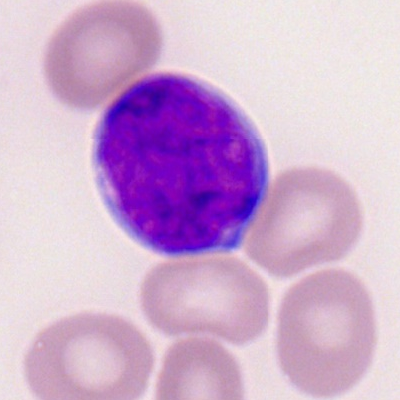
Specimen: peripheral blood film.
Cell: myeloblast.